Bone marrow aspirate smear.
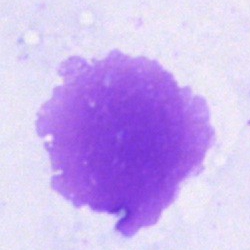 This is an artifact.